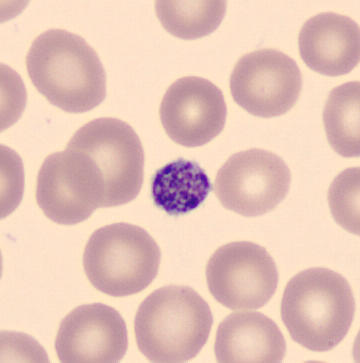
Preparation: 360×363 px.

Specimen: peripheral blood smear.
Classification: platelet (thrombocyte).